Peripheral blood film — 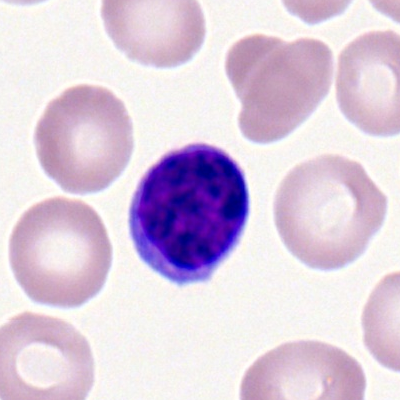

The cell type is lymphocyte.